Bone marrow smear: 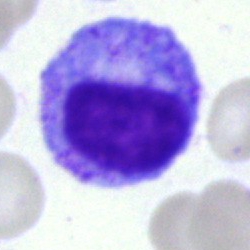

Classification — myelocyte.